Bone marrow smear; cell of interest centered in the field — 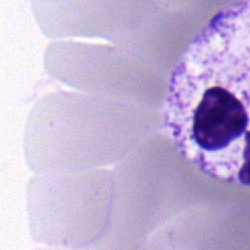
The cell shown is a segmented neutrophil.